Bone marrow smear — 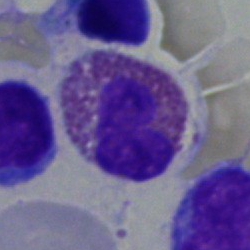
Morphology consistent with an eosinophil.